Bone marrow smear — 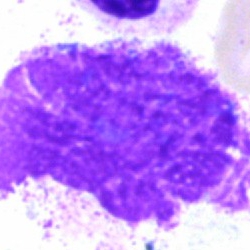An artefact.